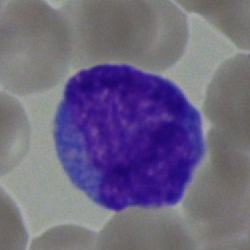

Single-cell crop from a bone marrow smear: blast.